Bone marrow aspirate smear: 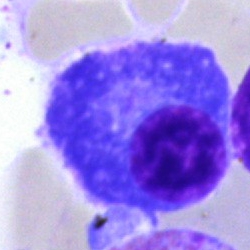 Morphology consistent with a plasma cell.